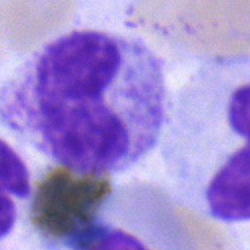
Specimen: bone marrow smear.
Morphological class: metamyelocyte.